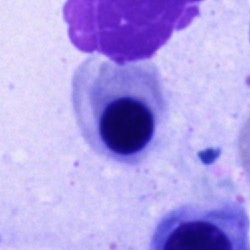
Specimen: bone marrow smear.
Morphological class: nucleated red blood cell.